Bone marrow smear; single-cell crop
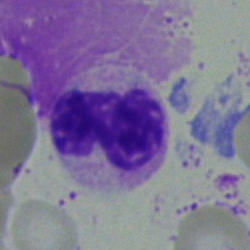 Specimen: bone marrow smear.
Classification: polymorphonuclear neutrophil.
Lineage: myeloid.